Single-cell crop; bone marrow aspirate smear — 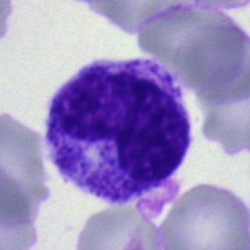
{"cell_type": "metamyelocyte"}